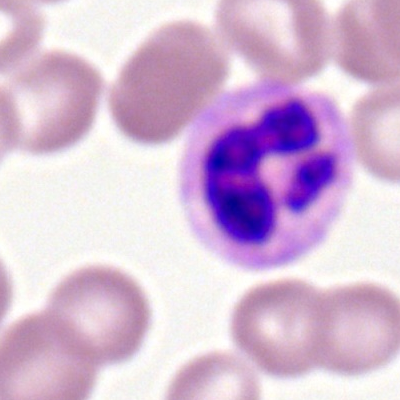

Peripheral blood film, cell at the center — polymorphonuclear neutrophil.